Cell of interest centered in the field; Pappenheim-stained; bone marrow aspirate smear
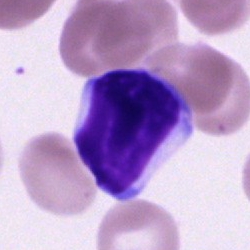

Cell = lymphocyte.